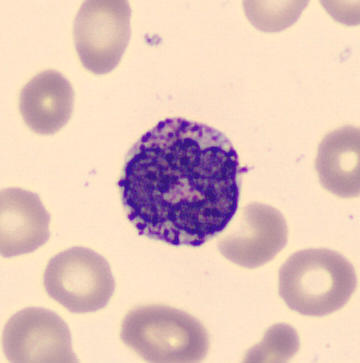

Identified as a basophil. Acquisition: Peripheral blood smear.